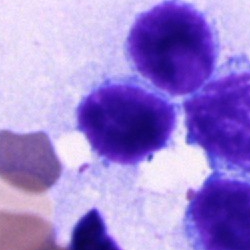Lymphocyte.